Bone marrow aspirate smear
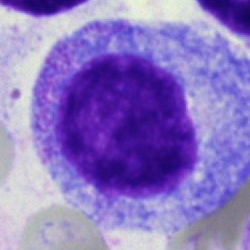
A progranulocyte.